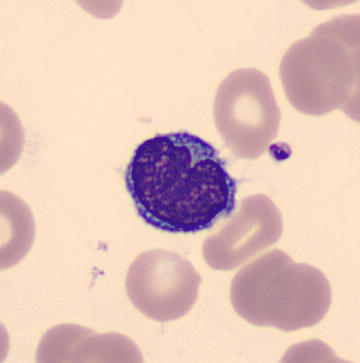

A lymphocyte.
May Grünwald-Giemsa stain · peripheral blood smear.